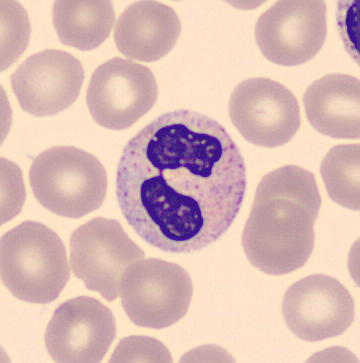Peripheral blood film, cell at the center — segmented neutrophil.